Cell of interest centered in the field; May-Grünwald-Giemsa/Pappenheim stain; bone marrow smear:
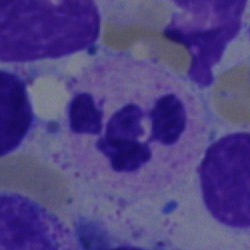Specimen: bone marrow aspirate smear.
Morphological class: polymorphonuclear neutrophil.
Lineage: myeloid.